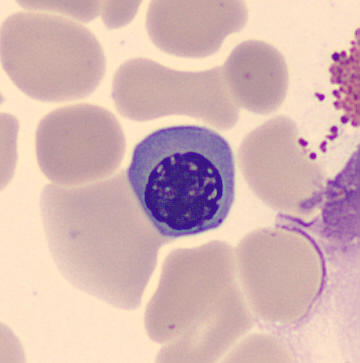

The cell is nucleated red cell.